Pappenheim-stained; bone marrow aspirate smear
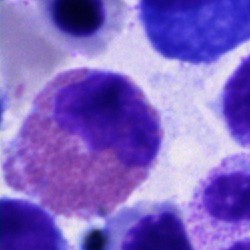

Morphology consistent with an eosinophil.